Bone marrow smear:
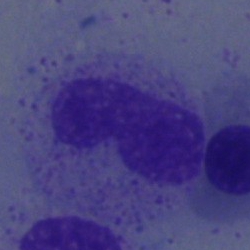

Impression — neutrophil (band).